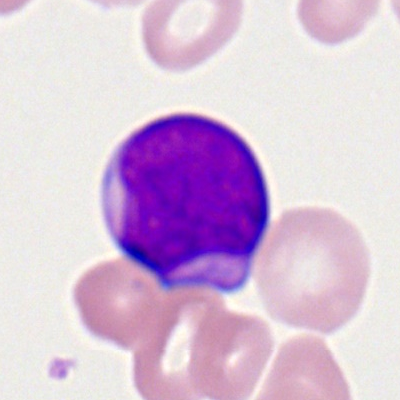 Peripheral blood film, cell at the center — myeloid blast.